Bone marrow smear
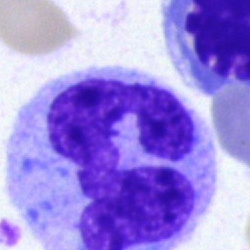 Specimen: bone marrow smear.
Morphological class: monocyte.
Lineage: myeloid.